Bone marrow smear; brightfield microscopy, 40× oil immersion: 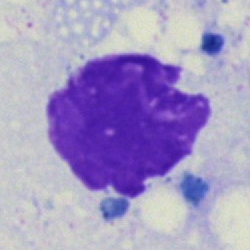
Specimen: bone marrow smear.
Morphological class: artefact.